Bone marrow aspirate smear.
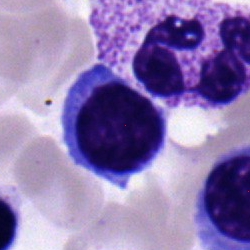{"cell_type": "lymphocyte"}